Bone marrow smear. 40× oil immersion: 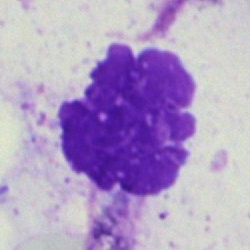 Specimen: bone marrow smear.
Cell type: artifact.